Bone marrow aspirate smear.
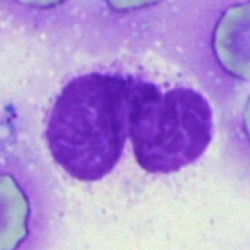 Q: What is shown here?
A: This is an artifact.